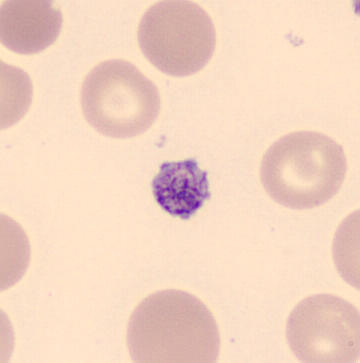Platelet (thrombocyte).